Bone marrow aspirate smear; Pappenheim-stained — 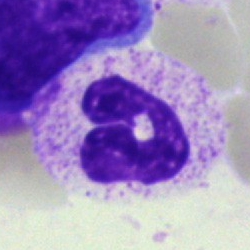
Showing a polymorphonuclear neutrophil.